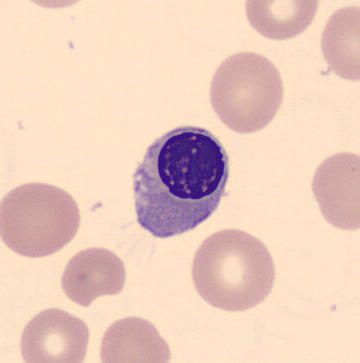 Image: Imaged on a CellaVision DM96 analyser.

Specimen: peripheral blood film.
Cell: nucleated red cell.